Bone marrow smear; field centered on one cell: 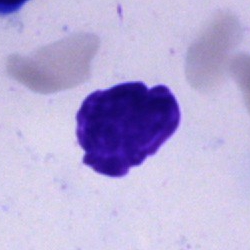
The cell shown is an artefact.